Bone marrow smear; cell of interest centered in the field:
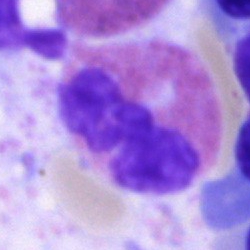
Cell type = eosinophilic granulocyte.